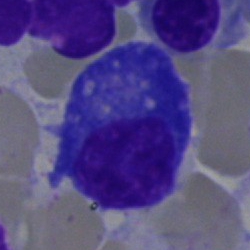

{"cell_type": "plasmacyte", "lineage": "lymphoid"}